Peripheral blood smear:
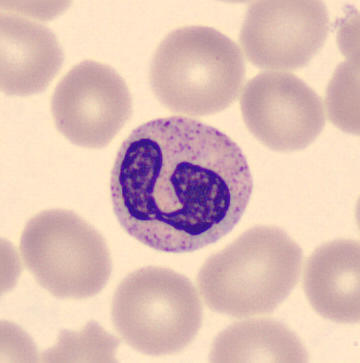Classification = segmented neutrophil.